Peripheral blood film: 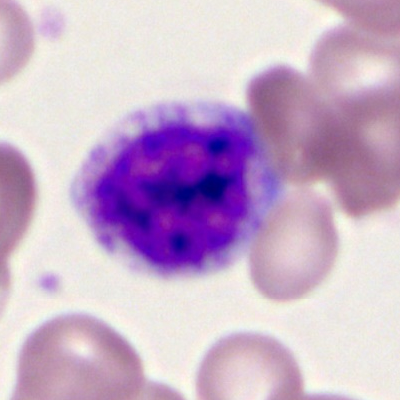Morphological class — myelocyte.